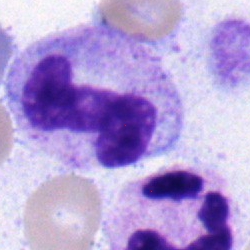
The cell type is stab cell.